MGG-stained; bone marrow aspirate smear; 40× oil immersion:
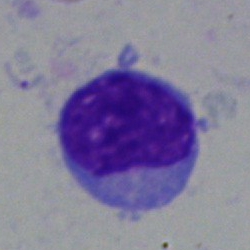 Showing a blast cell.